Bone marrow aspirate smear: 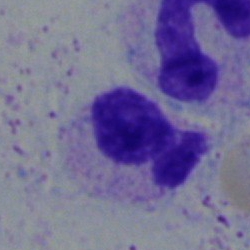 Cell at the center identified as a neutrophil (segmented).